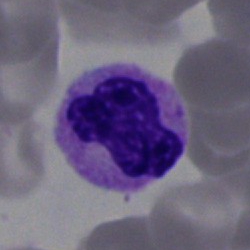 Morphological class: neutrophil (segmented).